Bone marrow aspirate smear: 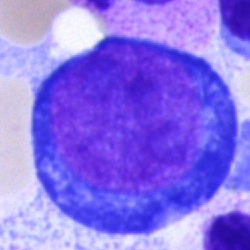
Morphological class = proerythroblast.